Bone marrow aspirate smear; May-Grünwald-Giemsa stain; cropped around one cell: 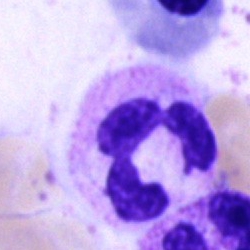
{"cell_type": "neutrophil (segmented)"}